Peripheral blood film · CellaVision DM96 · 360 by 363 pixels — 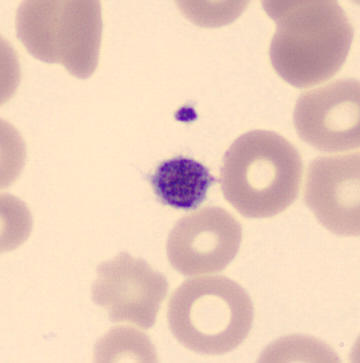 Morphology → platelet (thrombocyte).